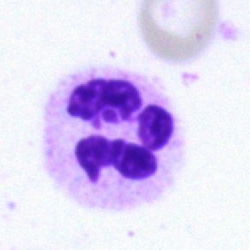

Morphology consistent with a polymorphonuclear neutrophil.